Bone marrow smear.
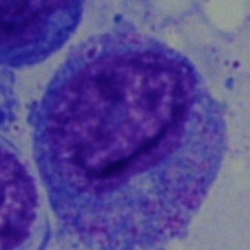
Cell — progranulocyte.